Single-cell crop · bone marrow aspirate smear — 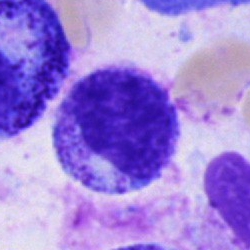

This is a myelocyte.